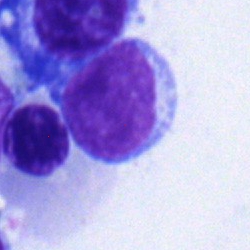
Bone marrow smear showing a lymphocyte.